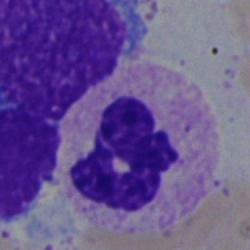
Morphology → segmented neutrophil.